Peripheral blood smear; cell of interest centered in the field; brightfield, 100× oil-immersion objective
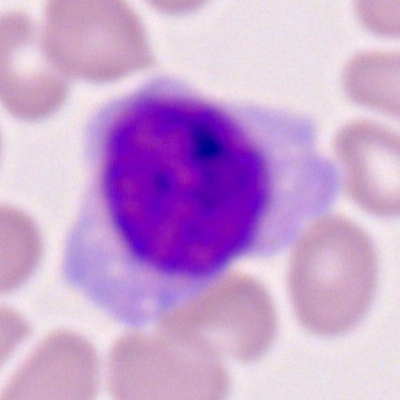
Specimen: peripheral blood smear.
Cell: monocyte.